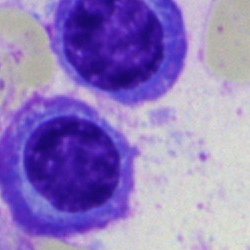Morphological class: plasmacyte.